Bone marrow smear:
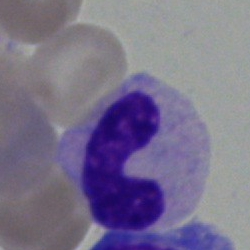 Impression — band neutrophil.